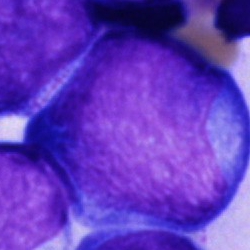Cell: blast cell.